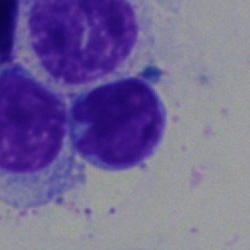Lymphocyte.